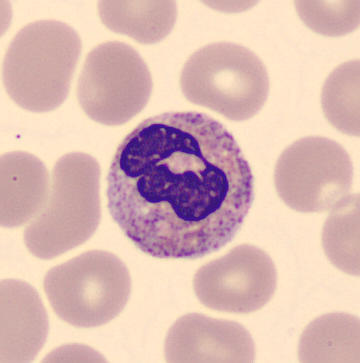

This is a neutrophil (band).

Preparation: Peripheral blood film.